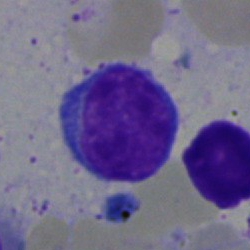

This is a lymphocyte.